Bone marrow smear
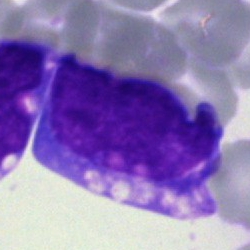
Specimen: bone marrow aspirate smear.
Cell: blast.